Bone marrow smear
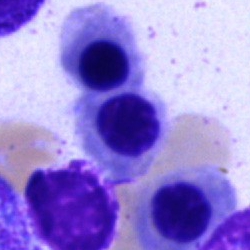Cell: nucleated red cell.